Bone marrow smear:
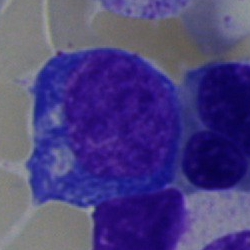

Impression → nucleated red blood cell.